Brightfield microscopy, 40× oil immersion · bone marrow aspirate smear · field centered on one cell.
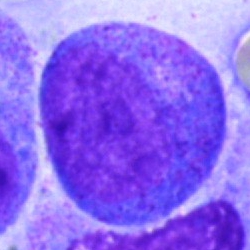 Q: What cell is this?
A: Promyelocyte.